Bone marrow smear
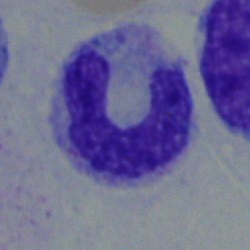Q: What type of cell is this?
A: It is a stab cell.